250×250 px. Single-cell crop. Bone marrow smear:
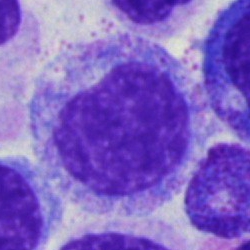
The cell type is progranulocyte.